Bone marrow aspirate smear: 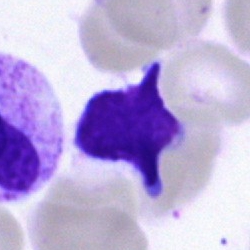

{"cell_type": "artefact"}